Bone marrow aspirate smear
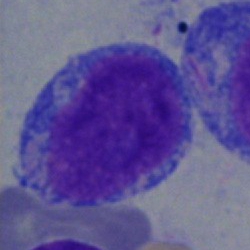

Morphological class — blast.